Bone marrow smear
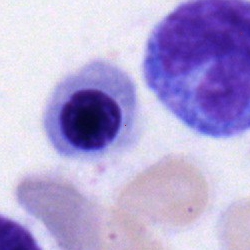
Morphology consistent with a nucleated red cell.